Bone marrow aspirate smear.
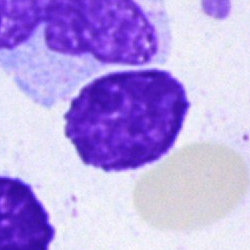 Artifact.